40× objective, oil immersion · bone marrow smear: 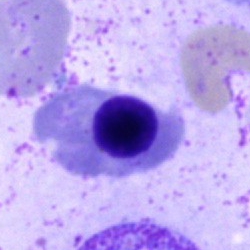

Q: What is shown here?
A: It is a nucleated red blood cell.